Peripheral blood smear.
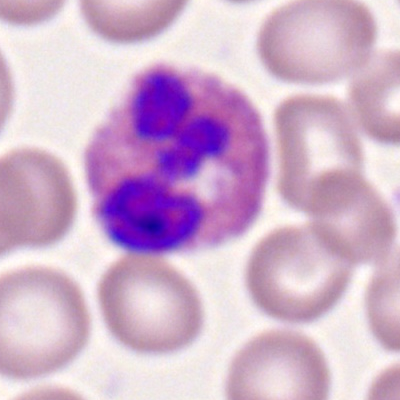
{"cell_type": "eosinophil"}